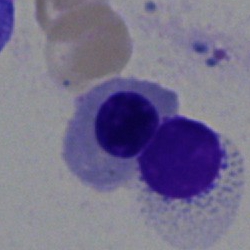Specimen: bone marrow aspirate smear.
Morphological class: nucleated red cell.